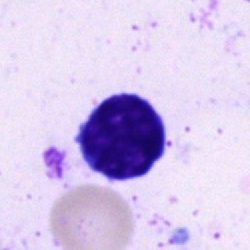 The cell is lymphocyte.